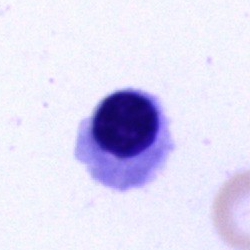
Q: What is shown here?
A: Nucleated red blood cell.